Bone marrow smear:
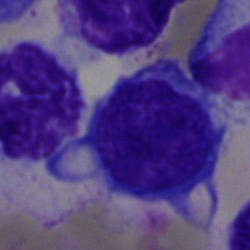

Specimen: bone marrow smear.
Cell: blast cell.